Bone marrow aspirate smear; May-Grünwald-Giemsa/Pappenheim stain: 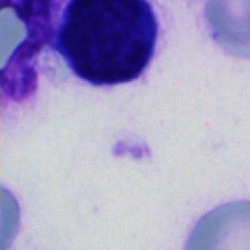This is an unidentifiable cell.